Bone marrow smear.
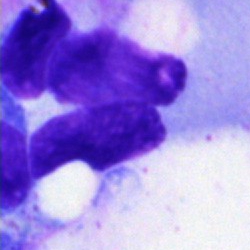 {"cell_type": "artefact"}